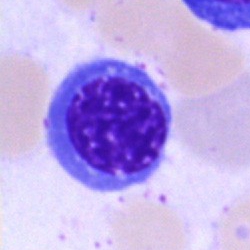A nucleated red blood cell on a bone marrow smear.